Bone marrow aspirate smear: 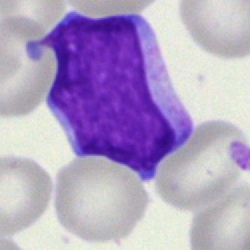Morphology consistent with a blast cell.